Bone marrow aspirate smear: 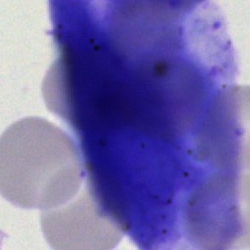Cell type = artifact.